Peripheral blood smear.
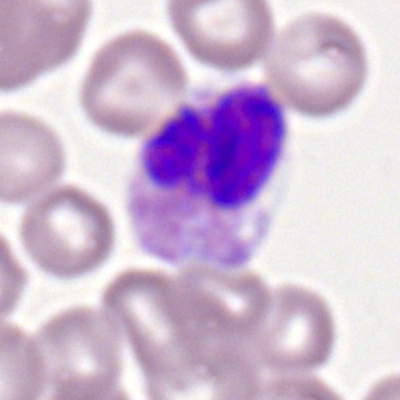Specimen: peripheral blood smear.
Morphological class: eosinophil.